Bone marrow aspirate smear. Brightfield microscopy, 40× oil immersion: 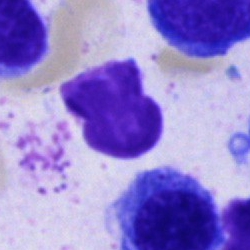

An artifact.